Peripheral blood smear.
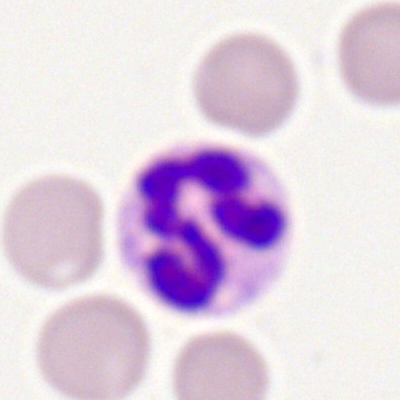 Morphology → segmented neutrophil.